Peripheral blood smear · cell of interest centered in the field — 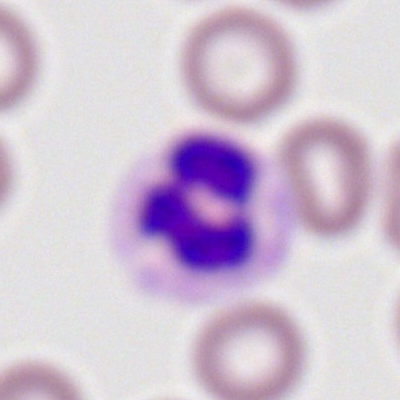

Q: What type of cell is this?
A: A polymorphonuclear neutrophil.